Bone marrow aspirate smear:
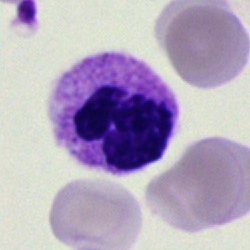
Cell type: polymorphonuclear neutrophil.